360 by 363 pixels · peripheral blood film
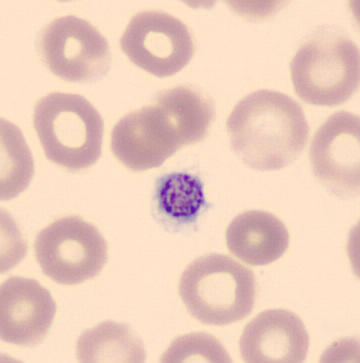
Morphology — thrombocyte.